May-Grünwald-Giemsa/Pappenheim stain · bone marrow aspirate smear — 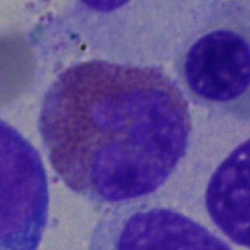Q: What cell is this?
A: Eosinophilic granulocyte.